Cell of interest centered in the field · Pappenheim-stained · bone marrow smear: 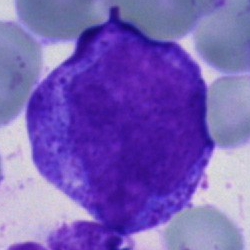

Impression — blast.